Cropped around one cell · bone marrow aspirate smear · Pappenheim-stained:
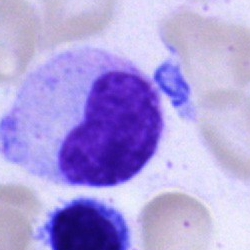 Showing a metamyelocyte.